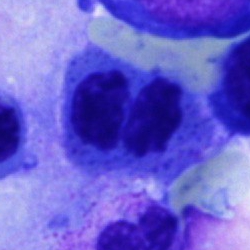Morphological class — artifact.